Bone marrow aspirate smear.
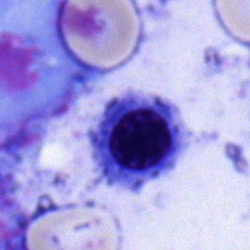 Morphology — normoblast.